250 by 250 pixels. Bone marrow aspirate smear
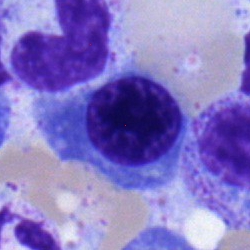
Q: What is the morphological classification of this cell?
A: It is a nucleated red blood cell.